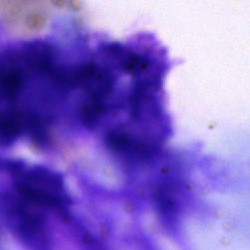

{"cell_type": "artifact"}